Bone marrow smear.
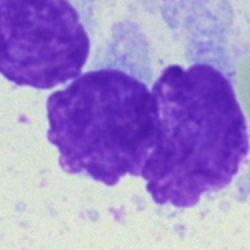
Cell at the center identified as an artefact.